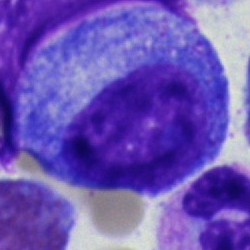 A promyelocyte on a bone marrow smear.